Bone marrow smear.
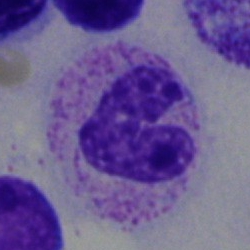Cell at the center identified as a segmented neutrophil.